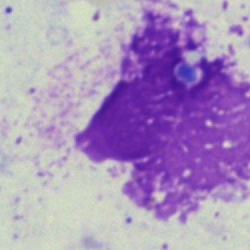

Specimen: bone marrow aspirate smear.
Morphological class: artefact.